May-Grünwald-Giemsa/Pappenheim stain; bone marrow aspirate smear: 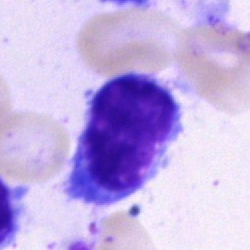

A lymphocyte.